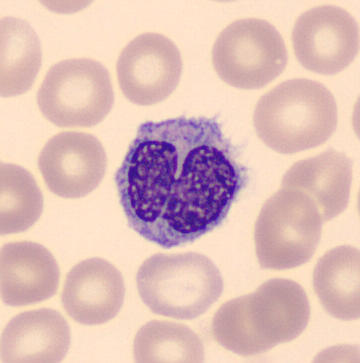
This is a monocyte.